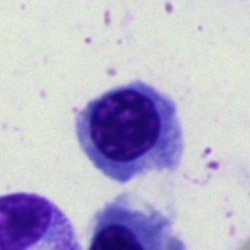
Specimen: bone marrow aspirate smear.
Cell: nucleated red blood cell.